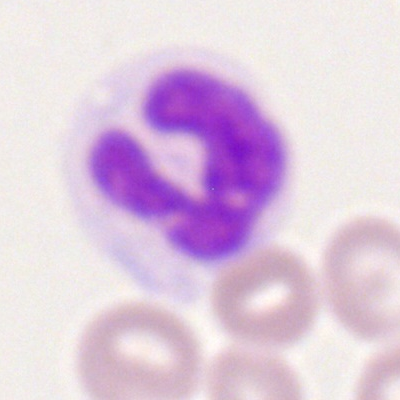Morphology → monocyte.